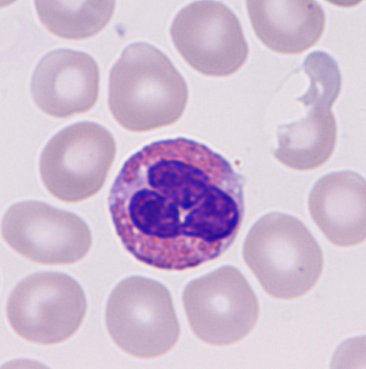Imaged on a CellaVision DM96 analyser. Peripheral blood smear.
This is an eosinophilic granulocyte.